40× oil immersion; bone marrow smear.
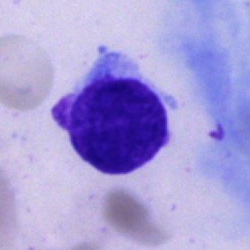

Specimen: bone marrow smear.
Cell type: artifact.